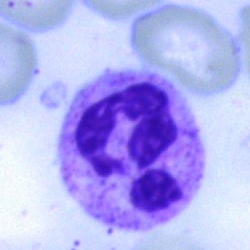

Q: What cell is this?
A: This is a polymorphonuclear neutrophil.